Brightfield microscopy, 40× oil immersion · bone marrow aspirate smear.
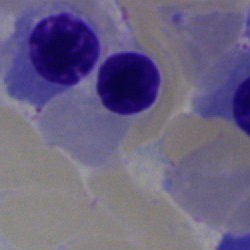Impression — nucleated red blood cell.